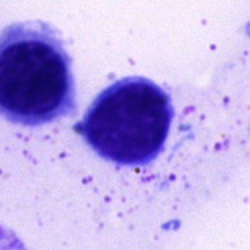 Q: What is the morphological classification of this cell?
A: Lymphocyte.